Peripheral blood film.
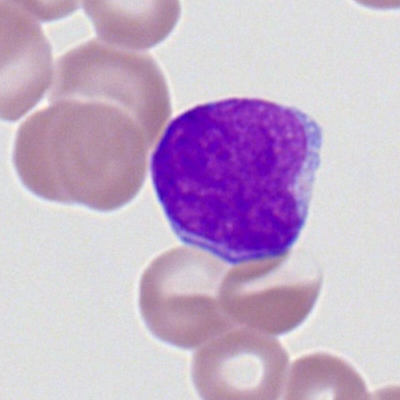

Q: What is shown here?
A: It is a myeloid blast.